Bone marrow aspirate smear: 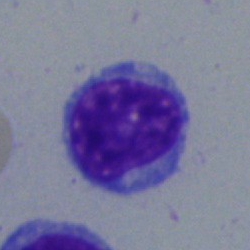
Cell type — lymphocyte.